Peripheral blood film — 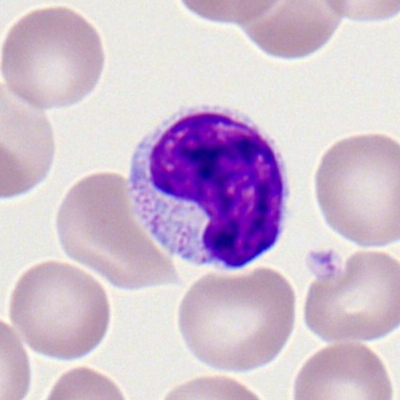

Impression — typical lymphocyte.